Bone marrow aspirate smear: 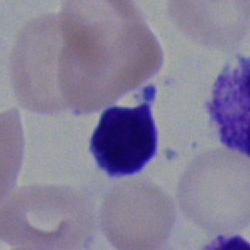
Lymphocyte.